Bone marrow aspirate smear; 250 by 250 pixels:
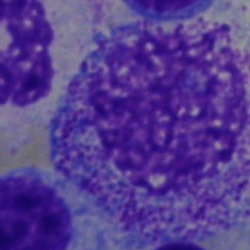
Impression → promyelocyte.